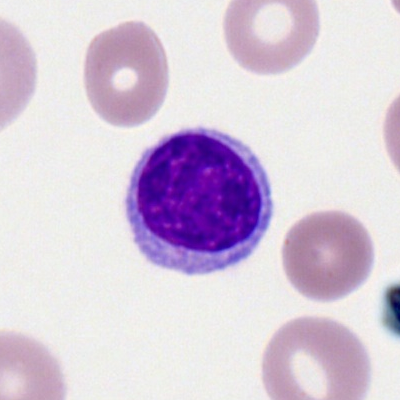Cell type: lymphocyte.